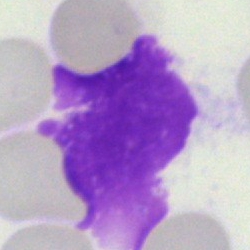 Morphology consistent with an artifact.